Bone marrow smear: 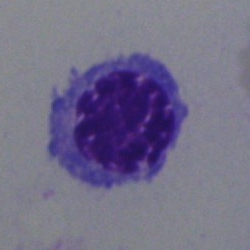Q: What is the morphological classification of this cell?
A: Nucleated red blood cell.